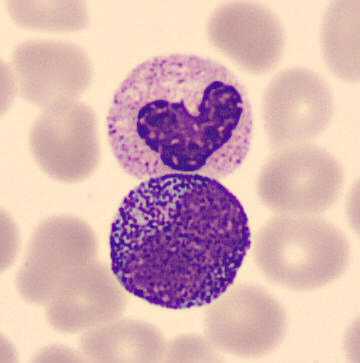

Peripheral blood film. 360 by 363 pixels. May-Grünwald-Giemsa-stained.

Cell at the center identified as a promyelocyte.